Bone marrow aspirate smear.
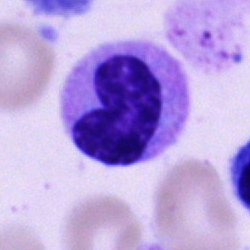Metamyelocyte.